Single-cell crop. Bone marrow aspirate smear — 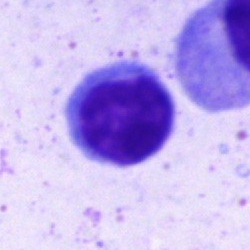Q: What type of cell is this?
A: A lymphocyte.